Cell of interest centered in the field · bone marrow aspirate smear · image size 250×250:
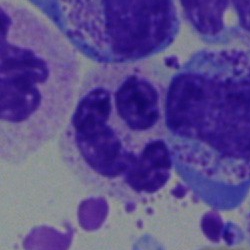

Morphology → polymorphonuclear neutrophil.